Bone marrow smear: 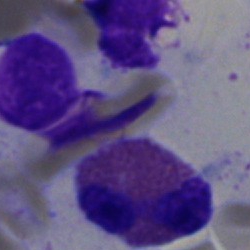

Eosinophil.